250 by 250 pixels · bone marrow aspirate smear · brightfield, 40× oil-immersion objective: 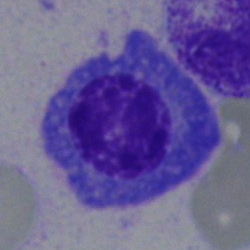 Plasmacyte.